Bone marrow smear; brightfield, 40× oil-immersion objective:
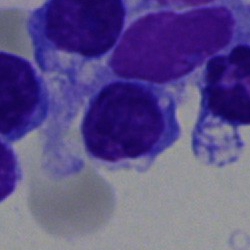
Classification: lymphocyte.